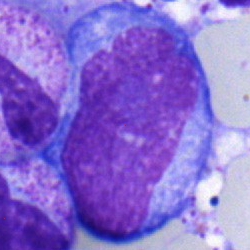
A blast.